Bone marrow aspirate smear:
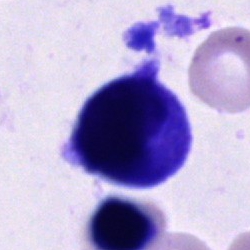

This is an unidentifiable cell.